Field centered on one cell · bone marrow smear:
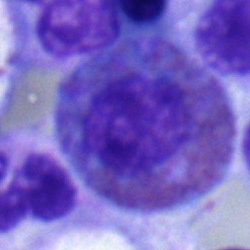 This is an eosinophilic granulocyte.